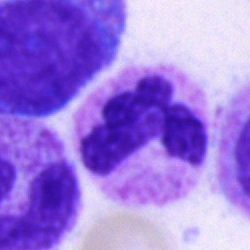Cell at the center identified as a segmented neutrophil.